Bone marrow aspirate smear
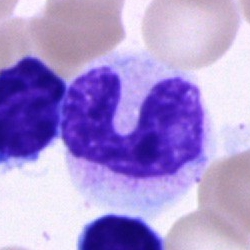
The cell shown is a neutrophil (band).